Brightfield, 40× oil-immersion objective · bone marrow smear — 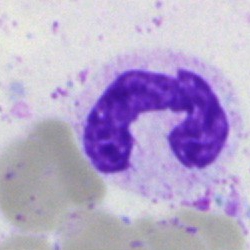
Showing a stab cell.